Brightfield, 40× oil-immersion objective; bone marrow smear:
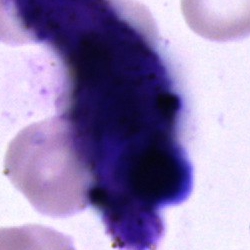

Specimen: bone marrow aspirate smear.
Classification: artifact.